Bone marrow aspirate smear; May-Grünwald-Giemsa/Pappenheim stain; 250×250:
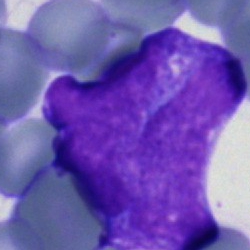 Specimen: bone marrow aspirate smear.
Cell: blast.